40× objective, oil immersion; bone marrow aspirate smear; May-Grünwald-Giemsa/Pappenheim stain:
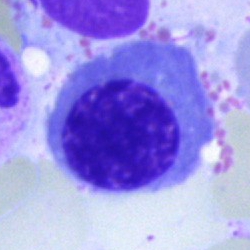

Impression → normoblast.